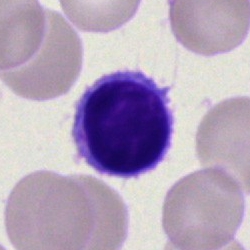 Classification: lymphocyte.